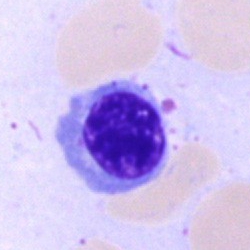

Cell type = erythroblast.